Cropped around one cell; bone marrow smear
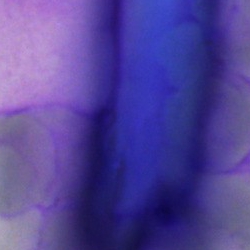 Morphology — artifact.